Bone marrow smear. Cell of interest centered in the field: 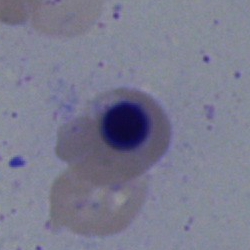 Cell at the center identified as an erythroblast.